May-Grünwald-Giemsa stain · bone marrow smear:
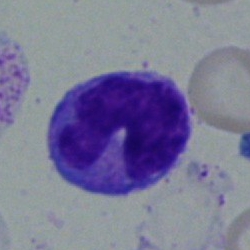
Morphological class = monocyte.